Bone marrow aspirate smear; Pappenheim-stained; cropped around one cell: 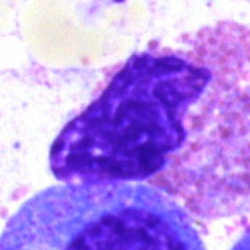Impression — eosinophil.